Peripheral blood smear.
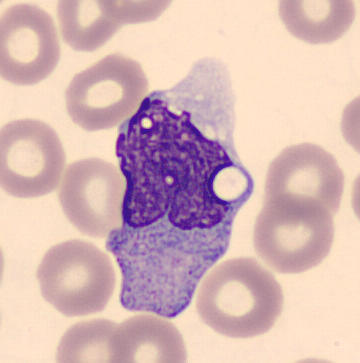
Q: What is the morphological classification of this cell?
A: A monocyte.